Bone marrow aspirate smear · 40× objective, oil immersion — 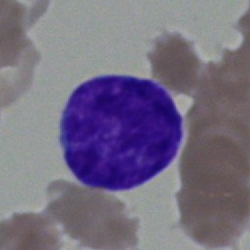 Morphological class: blast.